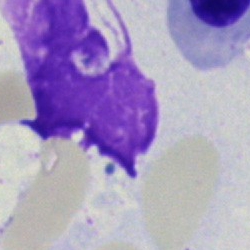Single-cell crop from a bone marrow smear: artifact.